Bone marrow aspirate smear:
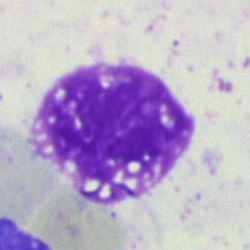

Morphology → artefact.